Bone marrow smear: 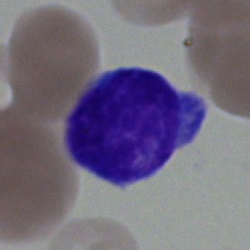
Q: What is the morphological classification of this cell?
A: Blast cell.